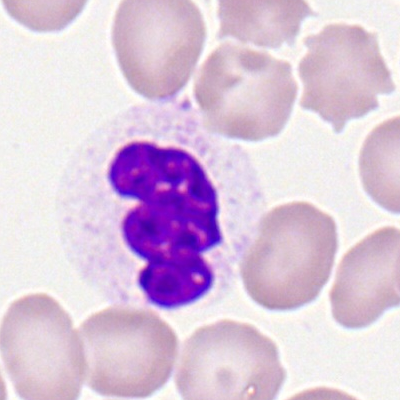

Q: Which cell type is shown here?
A: This is a neutrophil (segmented).